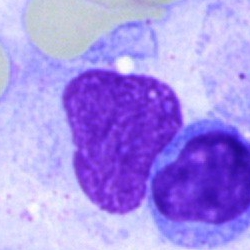

Morphological class: artefact.